Bone marrow aspirate smear
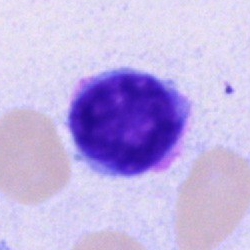

Impression — lymphocyte.